Cell of interest centered in the field; bone marrow smear.
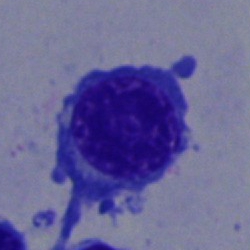 Q: Which cell type is shown here?
A: It is an erythroblast.